40× objective, oil immersion · MGG-stained · bone marrow aspirate smear
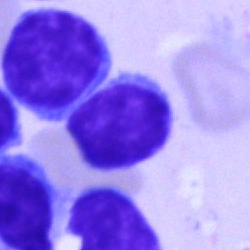This is a lymphocyte.